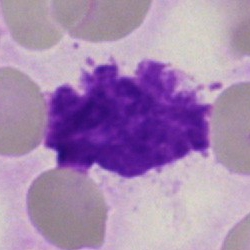
Morphology consistent with an artefact.